Bone marrow smear; Pappenheim-stained: 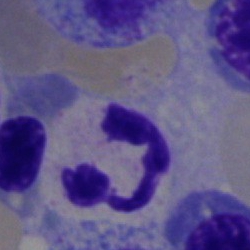
A polymorphonuclear neutrophil.